Bone marrow smear.
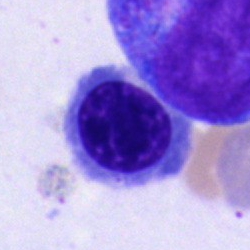The morphological class is nucleated red blood cell.